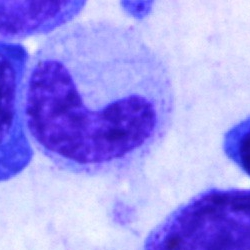

Morphological class: stab cell.